Bone marrow aspirate smear; cell of interest centered in the field: 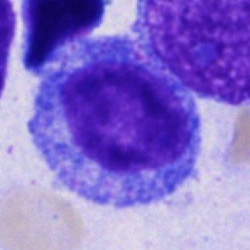

Cell type — promyelocyte.